Bone marrow smear; 250×250:
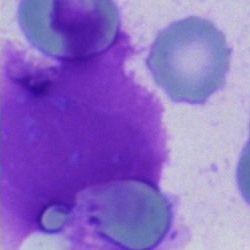Morphology → artefact.